Bone marrow aspirate smear
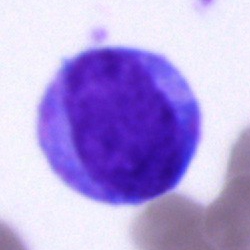 Morphology — blast.